Single-cell crop; peripheral blood film: 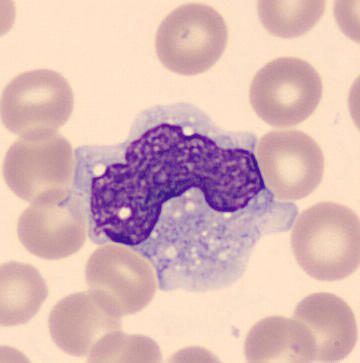Impression → monocyte.